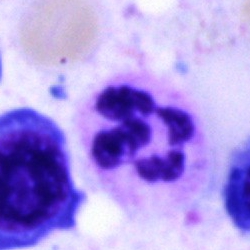Q: What cell is this?
A: This is a polymorphonuclear neutrophil.